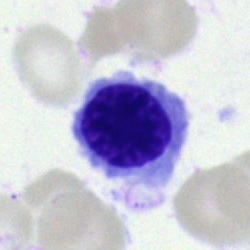 Cell type: nucleated red blood cell.